Peripheral blood film.
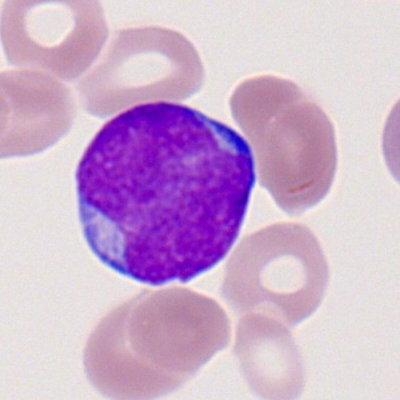This is a myeloblast.